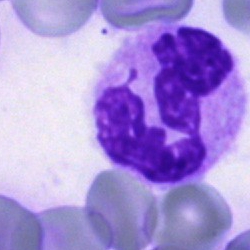Specimen: bone marrow smear.
Cell: neutrophil (segmented).